Bone marrow smear · cell of interest centered in the field
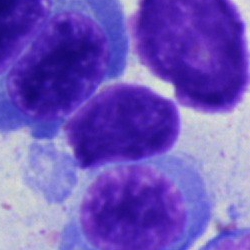 Morphological class: artifact.